Brightfield microscopy, 40× oil immersion; bone marrow smear: 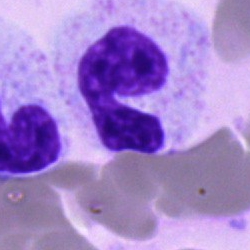 {"cell_type": "band-form neutrophil"}